Bone marrow smear. MGG-stained. 250 by 250 pixels.
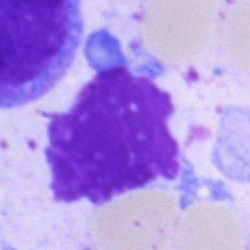Artifact.